Bone marrow smear
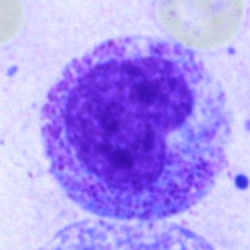
Morphology — metamyelocyte.